40× oil immersion. 250 by 250 pixels. Bone marrow aspirate smear: 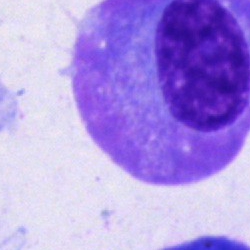

Cell = plasma cell.